Bone marrow aspirate smear · brightfield, 40× oil-immersion objective · single-cell crop:
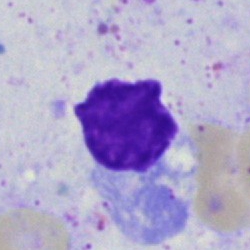 Classification: artifact.